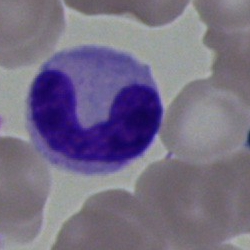 The cell type is polymorphonuclear neutrophil.